Bone marrow smear · cell of interest centered in the field — 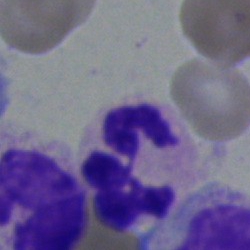 A neutrophil (segmented).